Peripheral blood film: 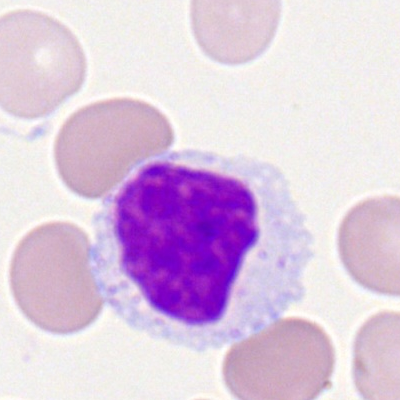
Q: What is shown here?
A: A lymphocyte.